Bone marrow smear.
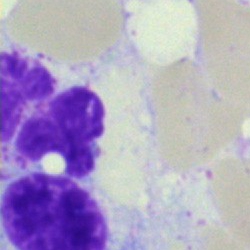Morphology → artefact.